Bone marrow aspirate smear — 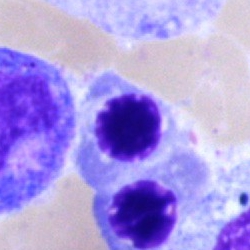

A nucleated red blood cell.